Bone marrow smear; May-Grünwald-Giemsa/Pappenheim stain — 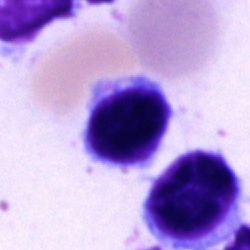Morphology consistent with a lymphocyte.